Bone marrow smear; Pappenheim-stained; cropped around one cell.
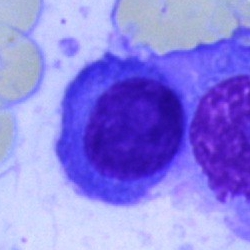 Q: What cell is this?
A: This is a plasma cell.